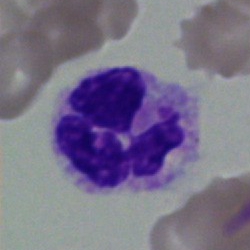

Bone marrow smear showing a neutrophil (segmented).